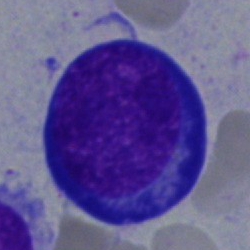

A proerythroblast.